Bone marrow aspirate smear
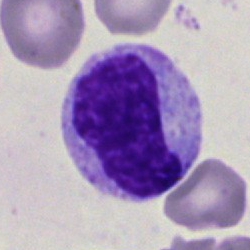

Q: What is shown here?
A: This is a lymphocyte.